250×250 px. Bone marrow aspirate smear. May-Grünwald-Giemsa/Pappenheim stain: 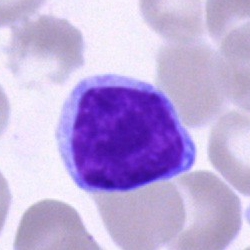Q: Which cell type is shown here?
A: It is a lymphocyte.